Bone marrow aspirate smear
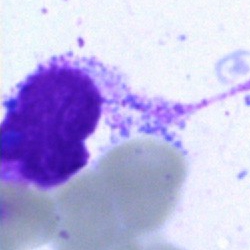Cell type = artefact.